Bone marrow aspirate smear — 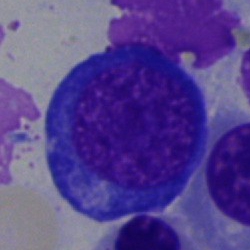
{"cell_type": "nucleated red cell"}